250×250. Bone marrow smear.
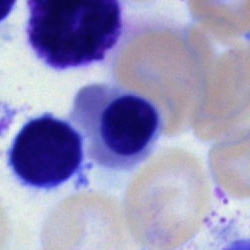 Cell = normoblast.